250 by 250 pixels; bone marrow aspirate smear:
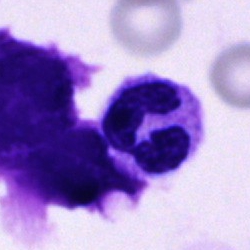 The cell is neutrophil (segmented).